Bone marrow aspirate smear.
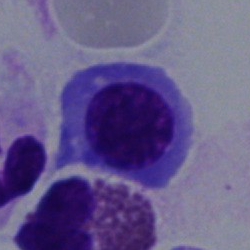 Classification: erythroblast.